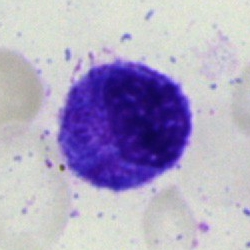{"cell_type": "progranulocyte", "lineage": "myeloid"}